Peripheral blood film; image size 400×400.
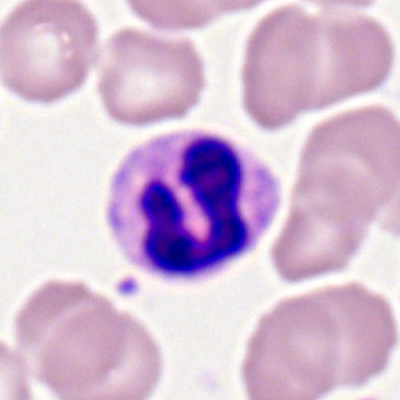 Classification — polymorphonuclear neutrophil.